Peripheral blood film. 400×400 px
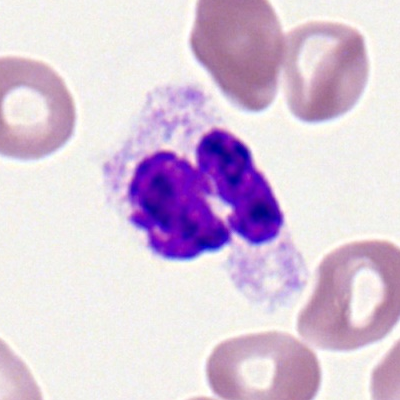Cell: segmented neutrophil.